Bone marrow smear · 250×250 px
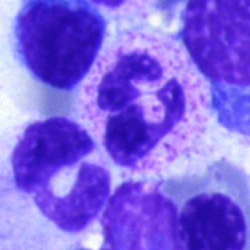Classification — segmented neutrophil.